Bone marrow aspirate smear
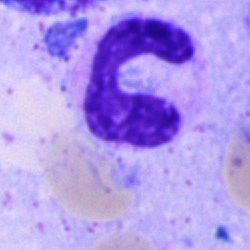Q: What type of cell is this?
A: It is a neutrophil (band).